Field centered on one cell; bone marrow aspirate smear
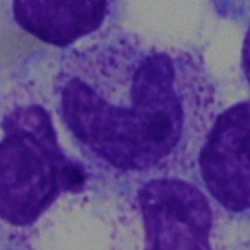

{"cell_type": "neutrophil (band)", "lineage": "myeloid"}